Pappenheim-stained; bone marrow smear; 250×250.
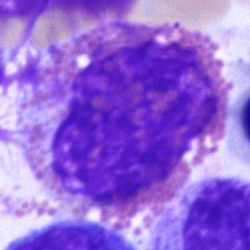 The cell shown is an eosinophil.